Peripheral blood film. 400 by 400 pixels:
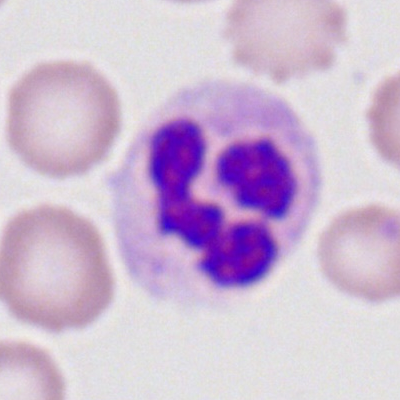 The classification is segmented neutrophil.